Bone marrow smear; cropped around one cell:
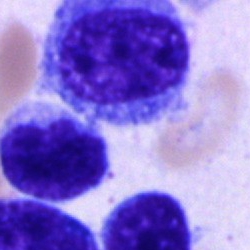
The cell is blast.